250×250 px · bone marrow smear: 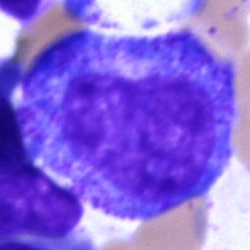

Classification: promyelocyte.